Peripheral blood smear:
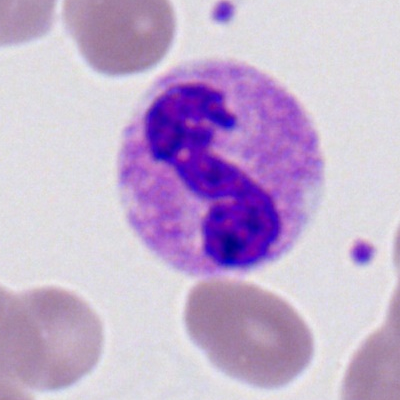Q: What is shown here?
A: This is a neutrophil (segmented).